250×250 px · bone marrow smear: 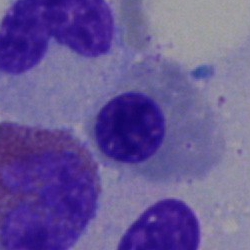

Morphology → normoblast.